Bone marrow smear. 40× oil immersion. MGG-stained: 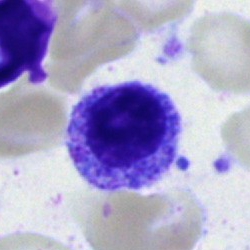Morphology → myelocyte.